Bone marrow aspirate smear.
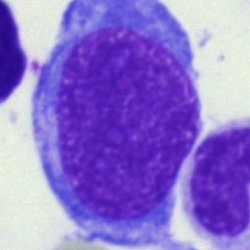Q: What is shown here?
A: Blast cell.